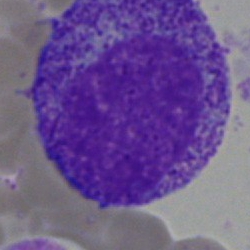

Specimen: bone marrow aspirate smear.
Cell type: promyelocyte.
Lineage: myeloid.